Bone marrow aspirate smear. Single-cell crop. 40× oil immersion:
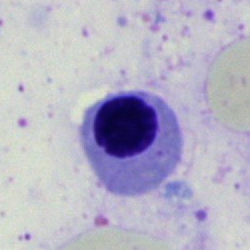 Impression — erythroblast.